40× oil immersion. Bone marrow aspirate smear. Field centered on one cell
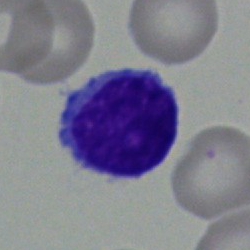
Cell at the center identified as a lymphocyte.